Bone marrow smear:
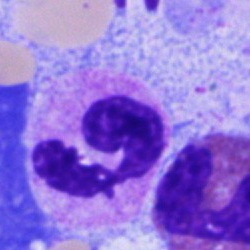Cell at the center identified as a lymphocyte.